Bone marrow smear · Pappenheim-stained
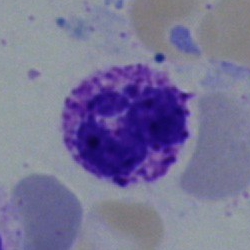 Morphological class = basophil.